Single-cell crop; bone marrow smear:
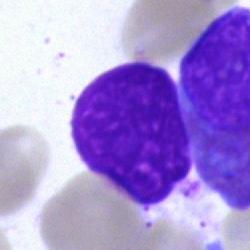
Q: What is shown here?
A: An artefact.